Bone marrow aspirate smear.
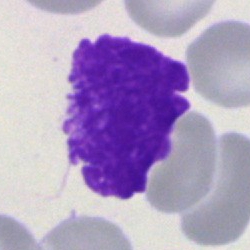

Impression — smudge cell.